Bone marrow aspirate smear.
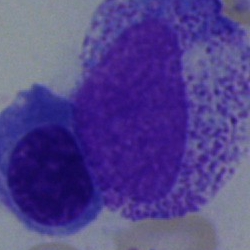 Impression — myelocyte.